Single-cell crop; bone marrow smear: 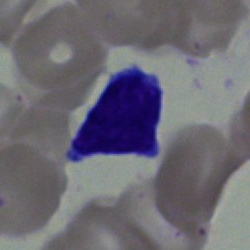Morphological class: lymphocyte.